Bone marrow smear:
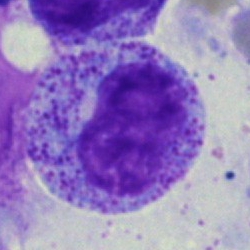
Q: Which cell type is shown here?
A: A progranulocyte.